250×250 px · bone marrow aspirate smear — 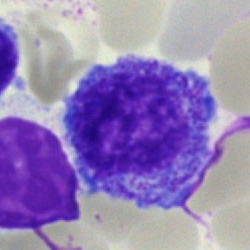Cell = progranulocyte.